Bone marrow smear:
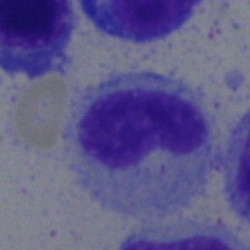

Morphology consistent with a neutrophil (band).